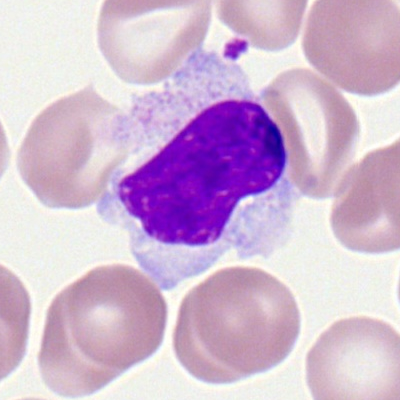{"cell_type": "typical lymphocyte"}